Peripheral blood film: 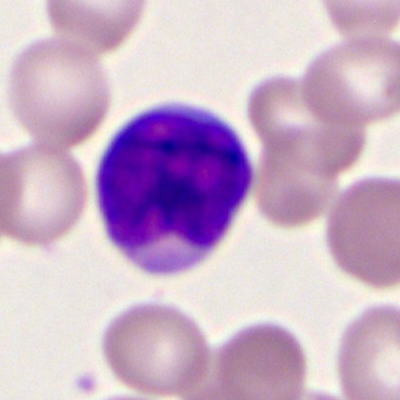
Morphological class = myeloblast.